Bone marrow smear:
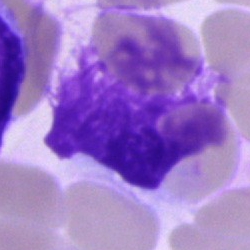Q: What is shown here?
A: Artifact.